Romanowsky stain. Peripheral blood film. Cropped around one cell:
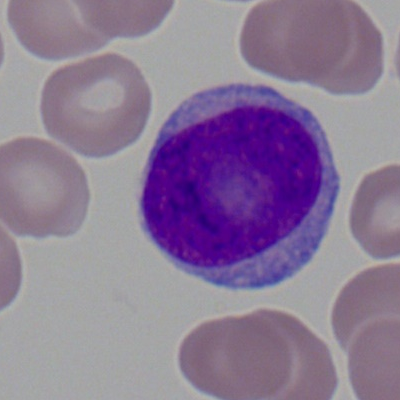

{"cell_type": "myeloid blast"}